Bone marrow smear · Pappenheim-stained · 40× objective, oil immersion.
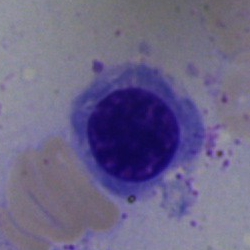 Nucleated red cell.